Cell of interest centered in the field. Peripheral blood smear.
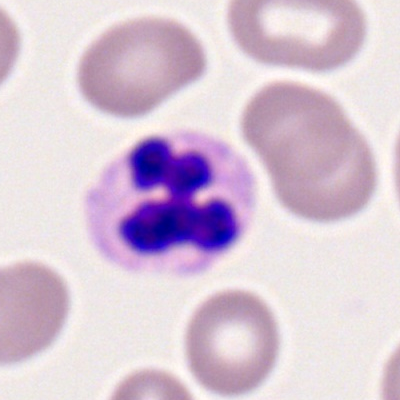

Neutrophil (segmented).